May-Grünwald-Giemsa/Pappenheim stain · bone marrow smear · 40× oil immersion: 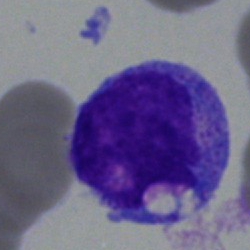 The classification is blast.